Bone marrow aspirate smear; Pappenheim-stained — 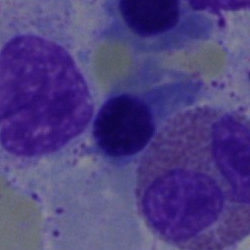Classification: erythroblast.